Bone marrow aspirate smear:
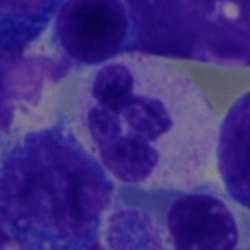

Morphology — segmented neutrophil.